Bone marrow smear. Image size 250×250.
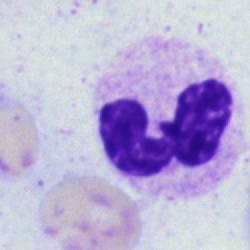 Morphological class = neutrophil (segmented).